Peripheral blood smear; 400×400 px; Romanowsky stain
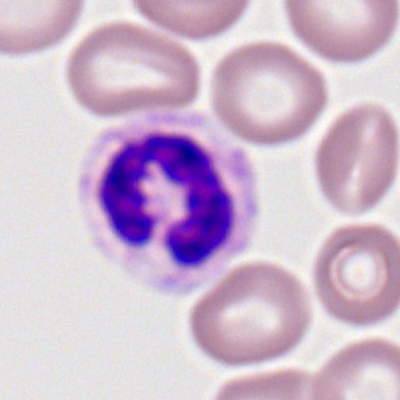
Specimen: peripheral blood smear.
Cell: segmented neutrophil.